Bone marrow aspirate smear — 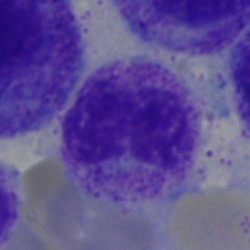Q: What is shown here?
A: A metamyelocyte.